Bone marrow aspirate smear · image size 250×250
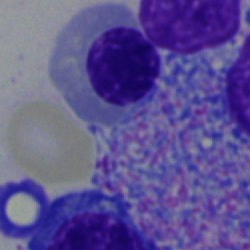 Morphology consistent with a nucleated red blood cell.